Bone marrow aspirate smear — 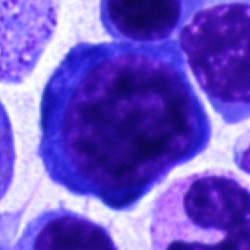 Morphology consistent with a nucleated red blood cell.